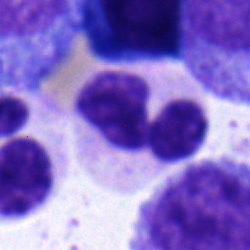Classification = neutrophil (segmented).